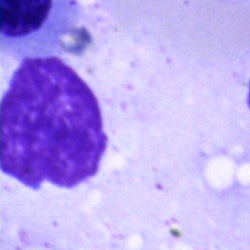

Morphology consistent with an artifact.